Bone marrow aspirate smear: 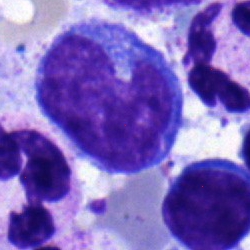Q: What is the morphological classification of this cell?
A: It is a blast.